Bone marrow smear — 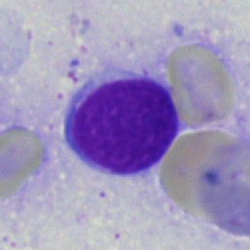
Specimen: bone marrow aspirate smear.
Cell type: lymphocyte.
Lineage: lymphoid.